May-Grünwald-Giemsa stain · 250×250 px · bone marrow smear: 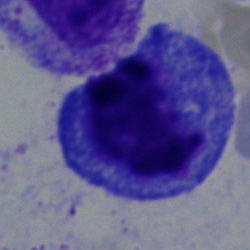
Morphological class — plasma cell.